360×363 px; peripheral blood smear — 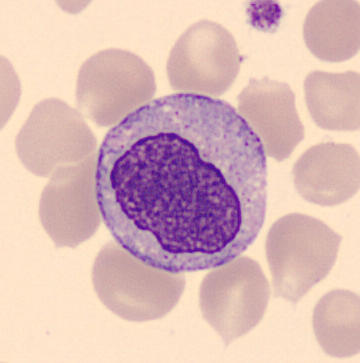
Showing a monocyte.